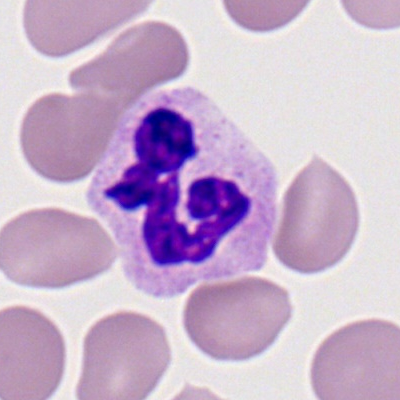

Specimen: peripheral blood film.
Morphological class: polymorphonuclear neutrophil.
Lineage: myeloid.